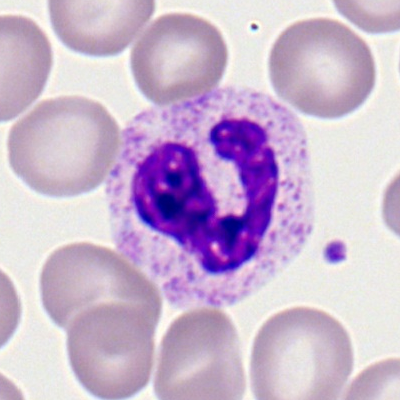
The cell type is segmented neutrophil.